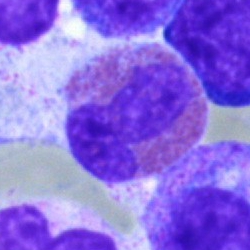Morphological class: eosinophilic granulocyte.